Bone marrow aspirate smear; 250×250 px
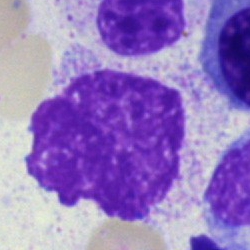
The classification is artifact.